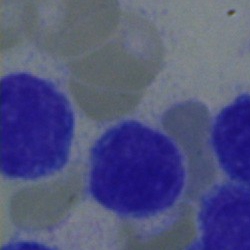Specimen: bone marrow aspirate smear.
Morphological class: lymphocyte.